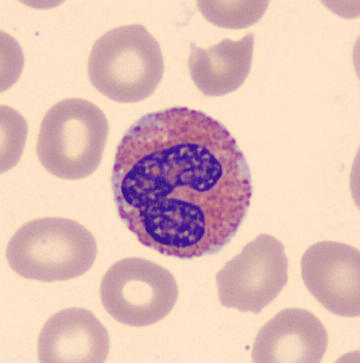Morphological class: eosinophil.